Bone marrow smear
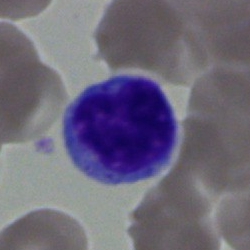Specimen: bone marrow aspirate smear.
Classification: lymphocyte.
Lineage: lymphoid.